Bone marrow smear · 250×250 px · May-Grünwald-Giemsa/Pappenheim stain — 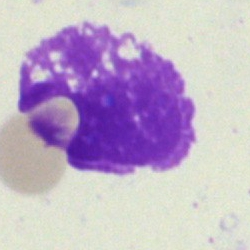
Q: What is shown here?
A: Artefact.